250 by 250 pixels; bone marrow aspirate smear — 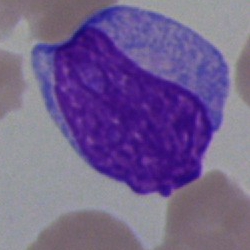 Cell at the center identified as a blast.